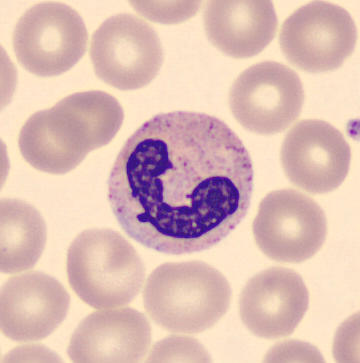 {"cell_type": "band neutrophil", "lineage": "myeloid"}
Acquisition: Peripheral blood film. 360×363 px.